Single-cell crop · bone marrow aspirate smear
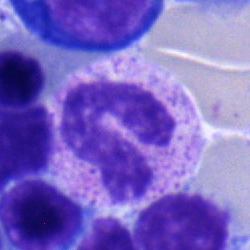 Cell: band-form neutrophil.